Bone marrow smear.
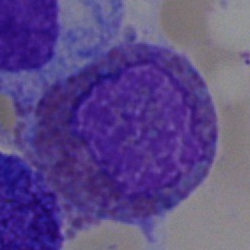
The cell shown is an eosinophil.